250×250; cell of interest centered in the field; bone marrow aspirate smear
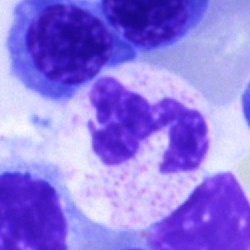
Morphological class — polymorphonuclear neutrophil.